Bone marrow smear. May-Grünwald-Giemsa stain. Cropped around one cell: 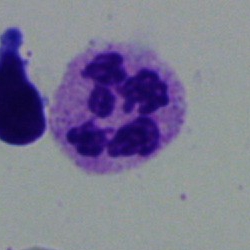 A polymorphonuclear neutrophil.